Bone marrow aspirate smear. Field centered on one cell
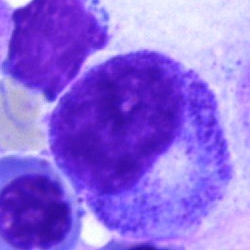 Impression — promyelocyte.